Bone marrow aspirate smear:
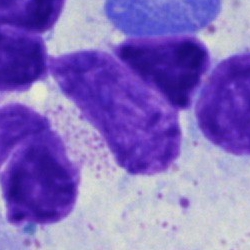

Specimen: bone marrow aspirate smear.
Cell type: artifact.